Bone marrow aspirate smear
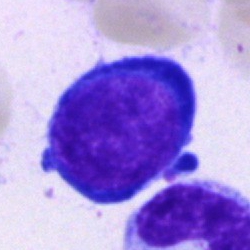

Showing a pronormoblast.